Bone marrow aspirate smear:
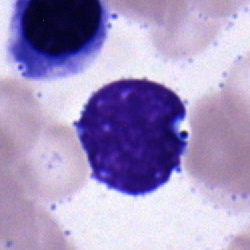 This is a lymphocyte.